MGG-stained; bone marrow smear:
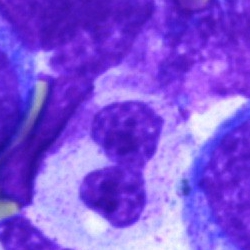
The classification is polymorphonuclear neutrophil.